Bone marrow aspirate smear. Field centered on one cell.
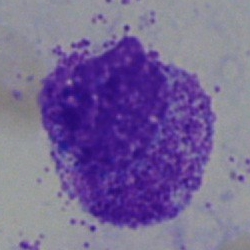

Morphological class = myelocyte.